Brightfield, 40× oil-immersion objective. Bone marrow smear: 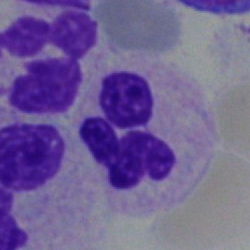Morphology consistent with a neutrophil (segmented).